Bone marrow smear; brightfield microscopy, 40× oil immersion
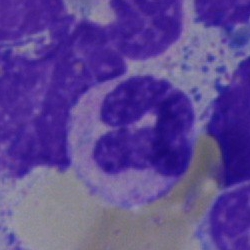Neutrophil (segmented).